May-Grünwald-Giemsa stain; bone marrow smear:
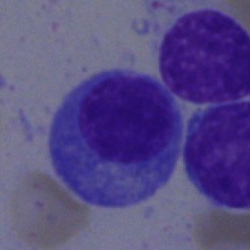 Cell type: plasma cell.